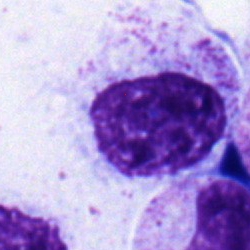
Q: What is shown here?
A: It is a myelocyte.